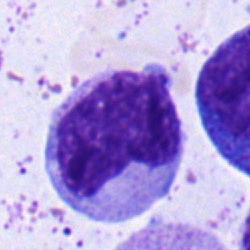

Morphological class: metamyelocyte.